Peripheral blood film
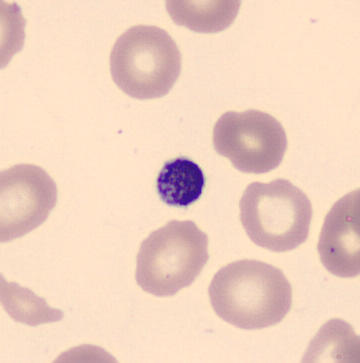 Thrombocyte.